Bone marrow smear: 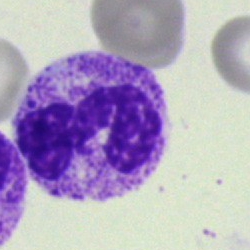

This is a polymorphonuclear neutrophil.